Bone marrow smear. Cropped around one cell. Brightfield, 40× oil-immersion objective:
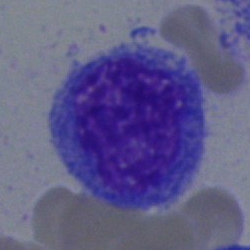
Specimen: bone marrow aspirate smear.
Classification: blast.